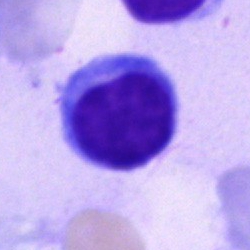 Lymphocyte.